Bone marrow smear: 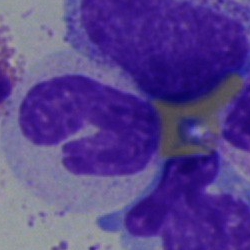 Specimen: bone marrow smear.
Morphological class: band neutrophil.
Lineage: myeloid.